Cropped around one cell. Bone marrow smear. 250 by 250 pixels
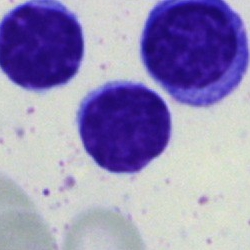A lymphocyte.